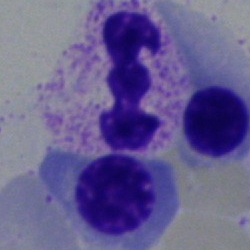Morphology → segmented neutrophil.